Bone marrow smear. 250 by 250 pixels
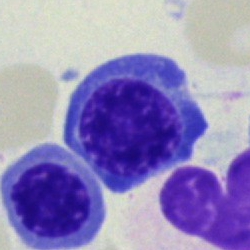
Impression → normoblast.